Brightfield, 40× oil-immersion objective · bone marrow aspirate smear · MGG-stained.
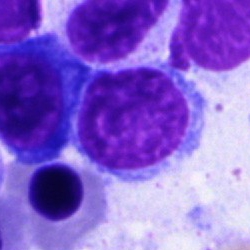
Classification — lymphocyte.